Peripheral blood film — 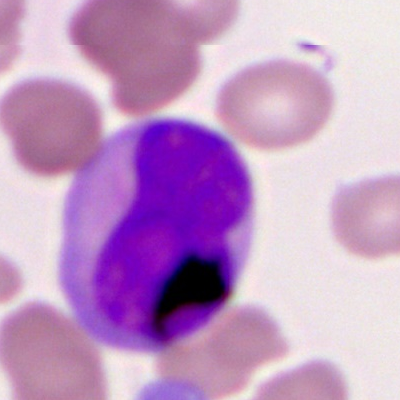Cell at the center identified as a myeloblast.